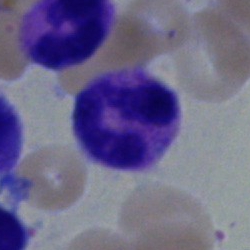

Cell: neutrophil (segmented).